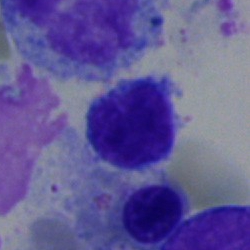Specimen: bone marrow smear.
Classification: lymphocyte.